Bone marrow aspirate smear.
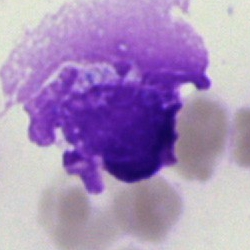 Cell: artefact.